Bone marrow aspirate smear — 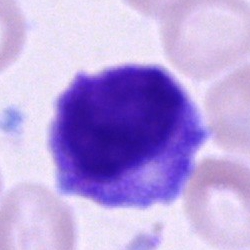

Specimen: bone marrow smear.
Classification: myelocyte.
Lineage: myeloid.